250×250. Bone marrow smear:
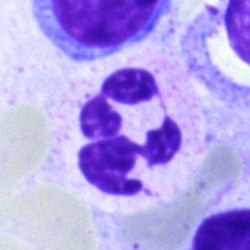
Cell type: segmented neutrophil.